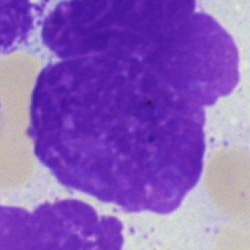 {"cell_type": "artifact"}